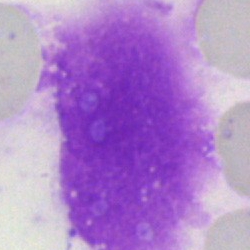 The cell shown is an artifact.